Cropped around one cell; bone marrow aspirate smear:
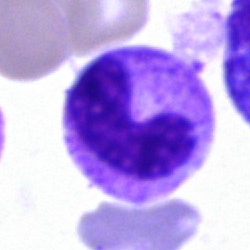Cell = stab cell.